Bone marrow smear.
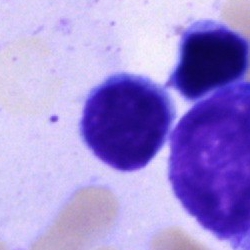Cell at the center identified as a lymphocyte.